Bone marrow smear
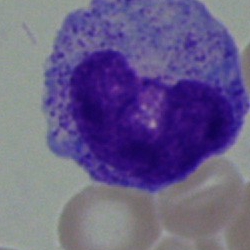 Specimen: bone marrow smear.
Cell: metamyelocyte.
Lineage: myeloid.